Bone marrow smear · Pappenheim-stained — 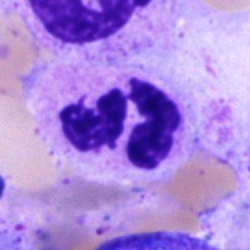

Specimen: bone marrow aspirate smear.
Cell type: neutrophil (segmented).
Lineage: myeloid.